Bone marrow aspirate smear: 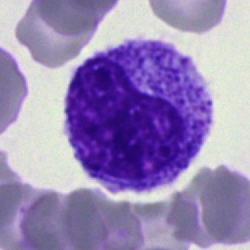

The morphological class is myelocyte.